Brightfield, 40× oil-immersion objective · bone marrow aspirate smear · single-cell crop — 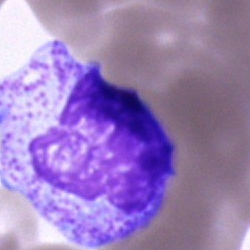 Q: What type of cell is this?
A: This is an unidentifiable cell.